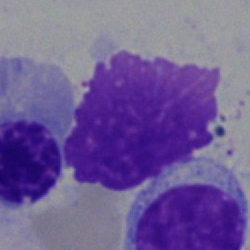Impression — artefact.